Field centered on one cell · bone marrow aspirate smear
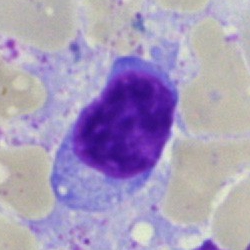 Morphological class = polymorphonuclear neutrophil.